Peripheral blood smear. 360 by 363 pixels. CellaVision DM96 digital cell image
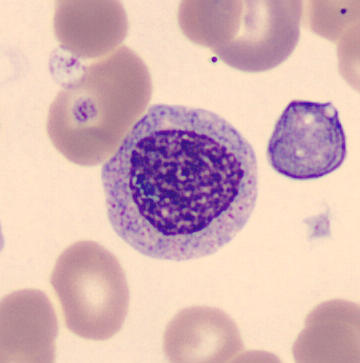Morphology consistent with a metamyelocyte.